Brightfield, 40× oil-immersion objective · bone marrow smear: 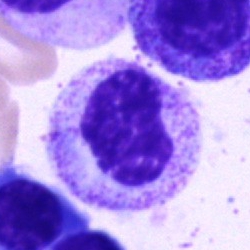 Q: What is shown here?
A: A metamyelocyte.